Bone marrow aspirate smear.
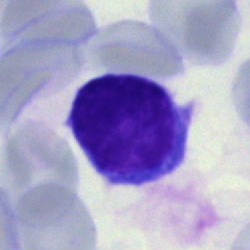

Q: What is shown here?
A: It is a lymphocyte.